Bone marrow aspirate smear.
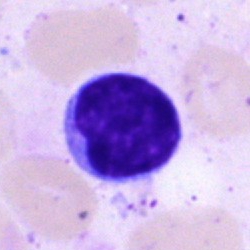Q: What is shown here?
A: This is a lymphocyte.